Bone marrow aspirate smear — 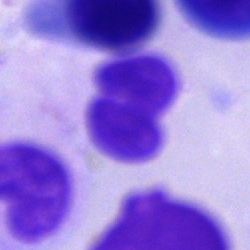 Morphology consistent with an artifact.